Bone marrow smear.
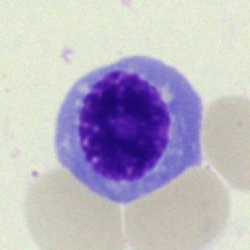

Specimen: bone marrow aspirate smear.
Classification: nucleated red cell.
Lineage: erythroid.